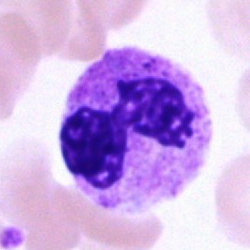 Q: Identify the cell.
A: A neutrophil (segmented).